Peripheral blood film — 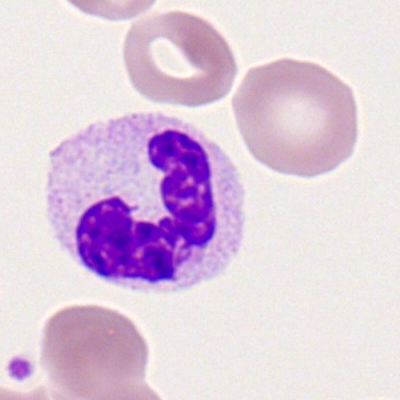

Cell at the center identified as a neutrophil (segmented).